Bone marrow smear.
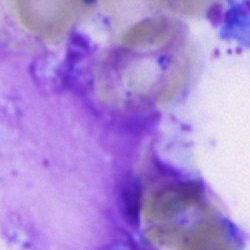Cell at the center identified as an artifact.